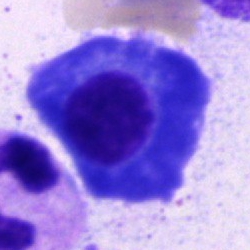
The cell type is plasma cell.